Bone marrow smear; MGG-stained; brightfield microscopy, 40× oil immersion.
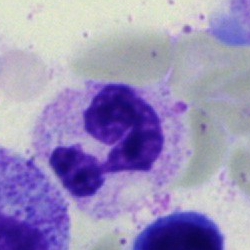

A neutrophil (segmented).